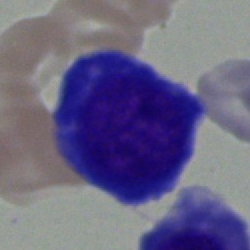 Q: What is the morphological classification of this cell?
A: Pronormoblast.